250×250 · bone marrow smear.
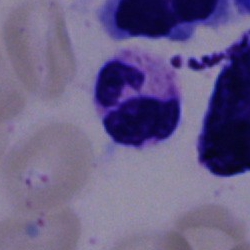

Segmented neutrophil.